Bone marrow smear; brightfield, 40× oil-immersion objective; image size 250×250: 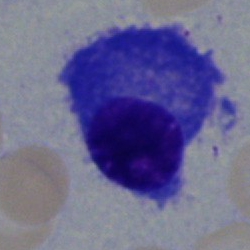
This is a plasma cell.